Bone marrow aspirate smear — 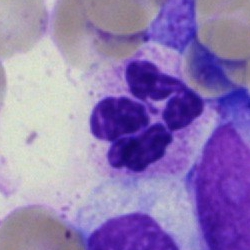

Segmented neutrophil.